Bone marrow smear:
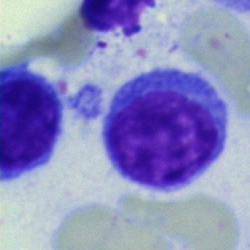{"cell_type": "lymphocyte"}